Bone marrow aspirate smear.
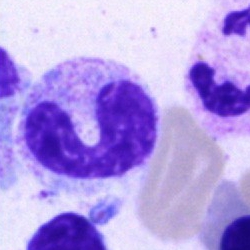
Stab cell.